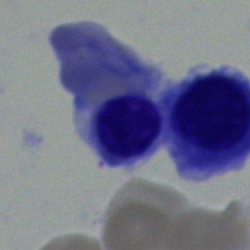

Morphology consistent with a nucleated red blood cell.